Bone marrow smear; 40× oil immersion; Pappenheim-stained: 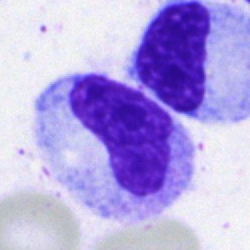 Q: What is the morphological classification of this cell?
A: It is a band-form neutrophil.